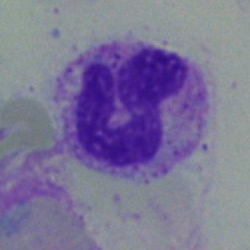 Showing a stab cell.